Bone marrow aspirate smear:
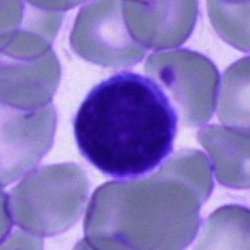

Q: What is the morphological classification of this cell?
A: A lymphocyte.